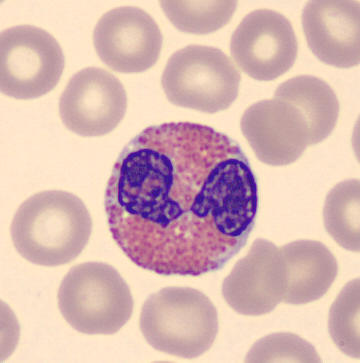An eosinophil.